Bone marrow aspirate smear; 250×250 px: 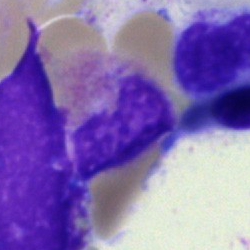 Morphological class — artifact.